Peripheral blood smear:
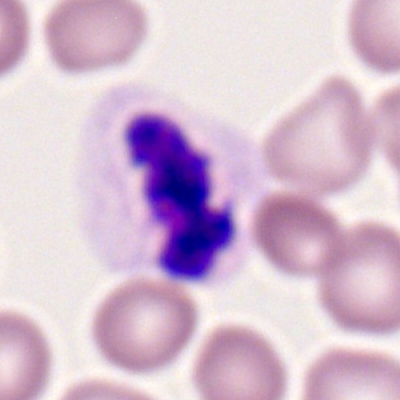Cell = polymorphonuclear neutrophil.